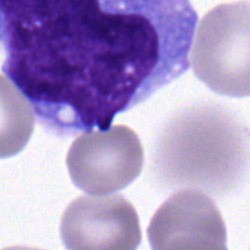A monocyte on a bone marrow smear.